Bone marrow smear. 250×250. Cell of interest centered in the field
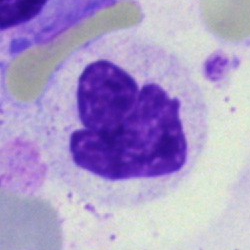This is an artefact.